Bone marrow smear:
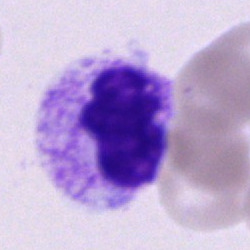{"cell_type": "segmented neutrophil", "lineage": "myeloid"}